Bone marrow aspirate smear — 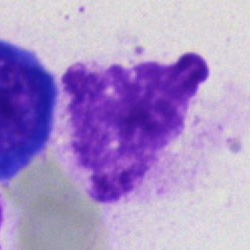Cell type = artifact.